Bone marrow smear; 250×250 px: 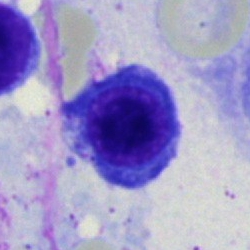{"cell_type": "nucleated red blood cell", "lineage": "erythroid"}